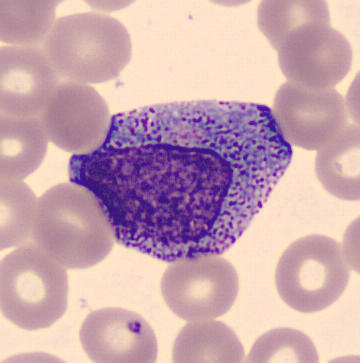 Cell — promyelocyte.

Preparation: Peripheral blood film. MGG stain. Single-cell crop.